100× objective, oil immersion. Peripheral blood film:
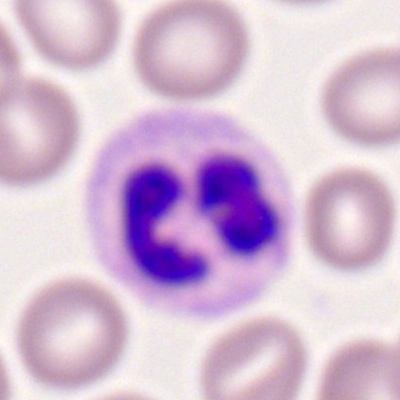

The morphological class is polymorphonuclear neutrophil.